Bone marrow aspirate smear.
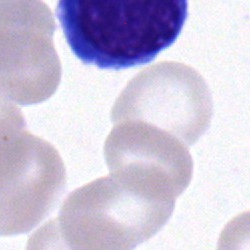Q: Identify the cell.
A: It is an erythroblast.